Bone marrow aspirate smear.
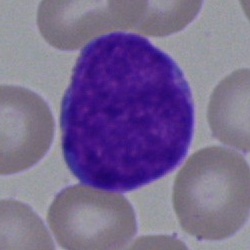Q: What cell is this?
A: Blast.